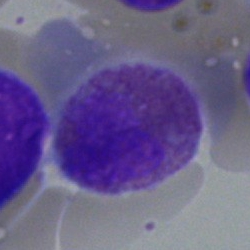Specimen: bone marrow smear.
Classification: eosinophilic granulocyte.